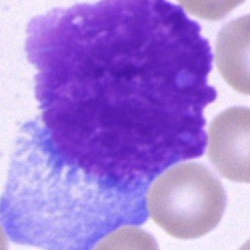Single-cell crop from a bone marrow smear: unidentifiable cell.